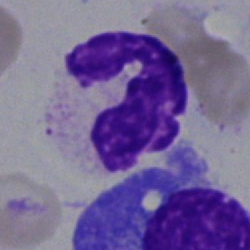Specimen: bone marrow smear.
Cell type: neutrophil (segmented).
Lineage: myeloid.